Peripheral blood film; M8 digital microscope (Precipoint), 100× oil immersion:
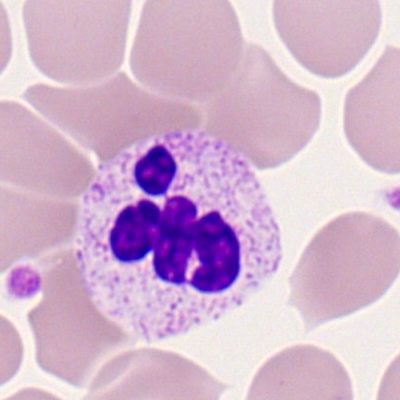Segmented neutrophil.